Bone marrow smear
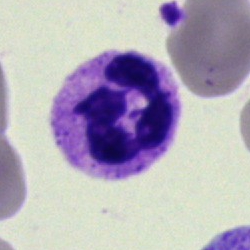
Polymorphonuclear neutrophil.